Bone marrow smear — 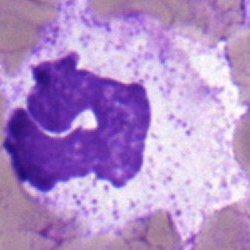The classification is polymorphonuclear neutrophil.